Bone marrow smear: 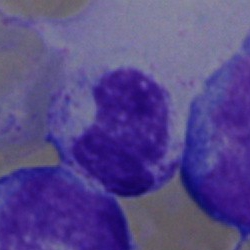 Cell type — artifact.